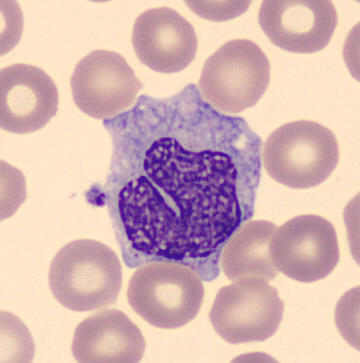Classification = monocyte.
Image: Peripheral blood film · automated cell imaging (CellaVision DM96).